Image size 250×250; bone marrow smear; cropped around one cell.
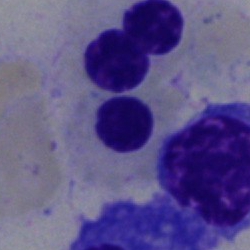
Cell type = erythroblast.